Peripheral blood film — 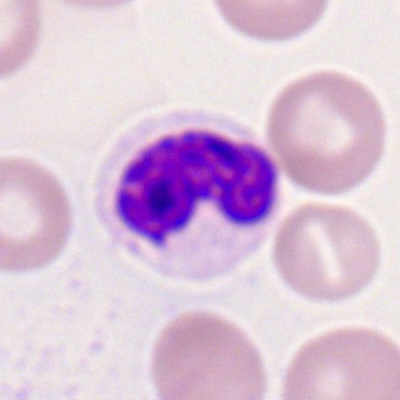
Specimen: peripheral blood film.
Classification: polymorphonuclear neutrophil.
Lineage: myeloid.